Peripheral blood film; 100× oil immersion, 14.14 px/µm; image size 400×400.
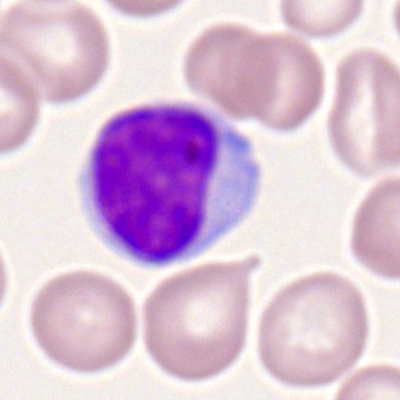 Impression → typical lymphocyte.